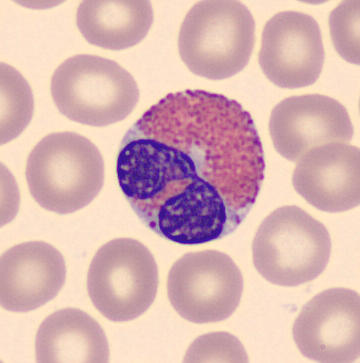Morphology consistent with an eosinophilic granulocyte. Acquisition: Cell of interest centered in the field. Peripheral blood film.